Romanowsky-stained; peripheral blood smear; 100× objective, oil immersion
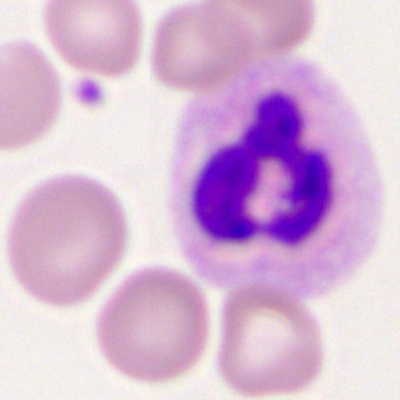

{"cell_type": "polymorphonuclear neutrophil", "lineage": "myeloid"}